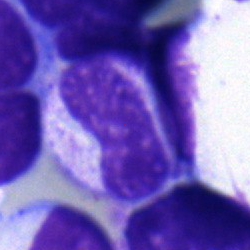Specimen: bone marrow smear.
Morphological class: metamyelocyte.
Lineage: myeloid.